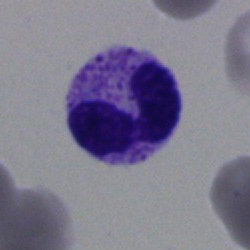 Cell at the center identified as a polymorphonuclear neutrophil.